Pappenheim-stained. Brightfield microscopy, 40× oil immersion. Bone marrow smear:
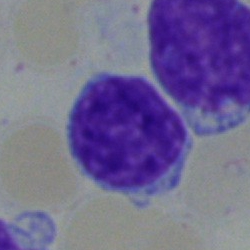

This is a lymphocyte.